Bone marrow smear.
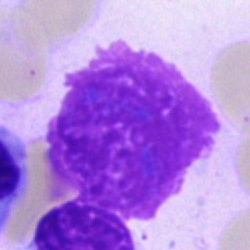
Q: What is shown here?
A: This is an artefact.